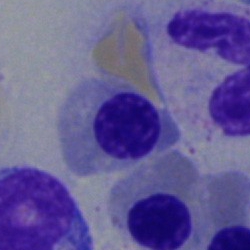

Cell — nucleated red blood cell.